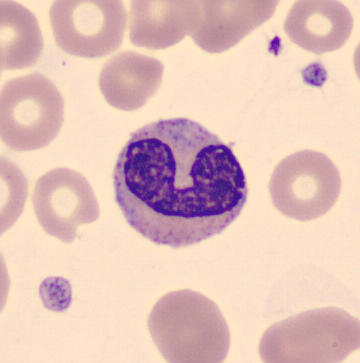Morphology consistent with a neutrophil (band).
Peripheral blood smear · field centered on one cell.